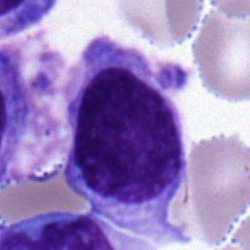{"cell_type": "lymphocyte", "lineage": "lymphoid"}